Bone marrow smear — 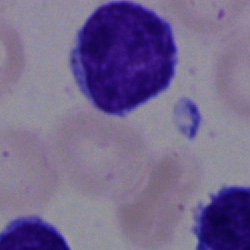

Morphology → lymphocyte.